Bone marrow aspirate smear. 40× oil immersion.
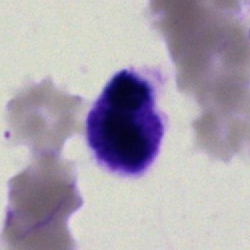 The cell type is artifact.